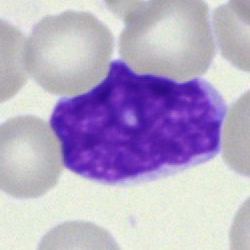

Q: Which cell type is shown here?
A: Blast.